Image size 250×250 · bone marrow aspirate smear · cell of interest centered in the field — 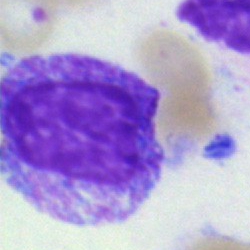Cell at the center identified as a myelocyte.